Bone marrow smear. 250×250 px. May-Grünwald-Giemsa stain:
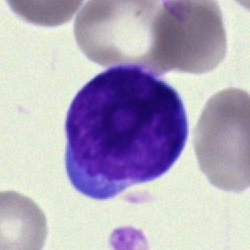 Morphology consistent with a blast.